Peripheral blood film
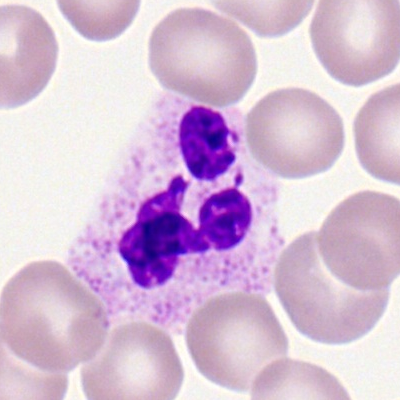

Q: Which cell type is shown here?
A: Segmented neutrophil.